Bone marrow aspirate smear: 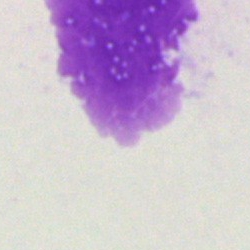

Impression → artefact.